Bone marrow aspirate smear — 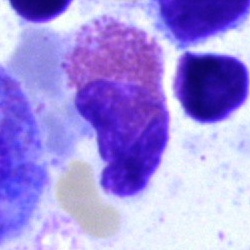
Q: Which cell type is shown here?
A: An eosinophil.